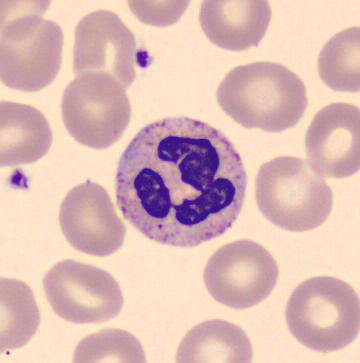
Morphological class = segmented neutrophil.